May-Grünwald-Giemsa stain. Bone marrow aspirate smear: 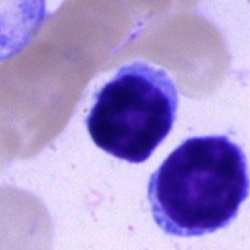This is a lymphocyte.